250 by 250 pixels · bone marrow aspirate smear
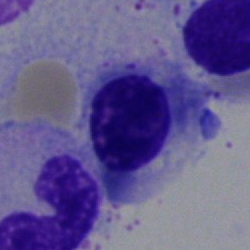

Morphology consistent with a nucleated red blood cell.